Bone marrow aspirate smear; 250×250 px
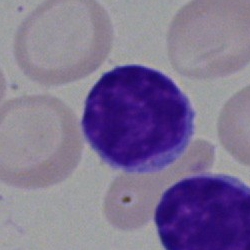

This is a lymphocyte.